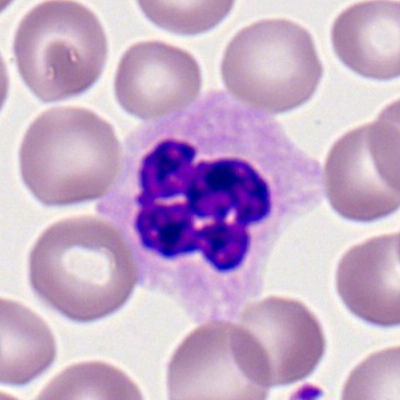
This is a polymorphonuclear neutrophil.